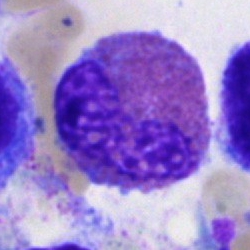The cell is eosinophilic granulocyte.